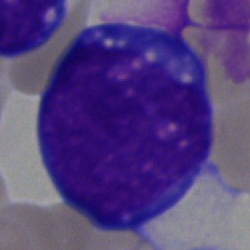
Q: Identify the cell.
A: Blast cell.